Bone marrow smear
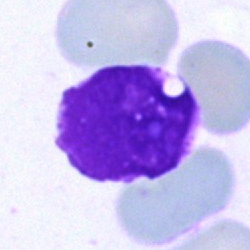
This is an artefact.